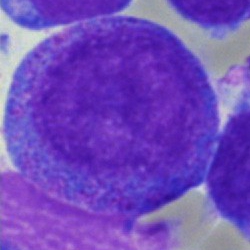
Q: Which cell type is shown here?
A: Promyelocyte.